Bone marrow smear.
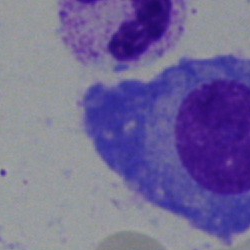

Cell — plasma cell.